Bone marrow aspirate smear · 250 by 250 pixels.
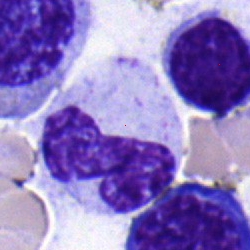

The cell is neutrophil (band).